Bone marrow smear: 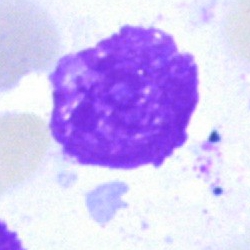An artifact.